Bone marrow aspirate smear
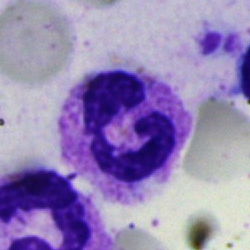 Cell type = segmented neutrophil.